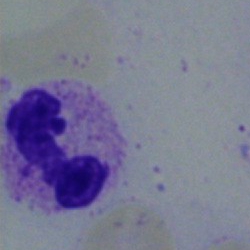
The cell shown is a segmented neutrophil.